Bone marrow aspirate smear
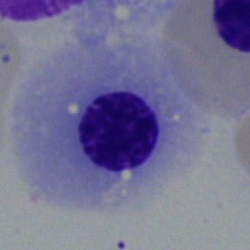

Morphology consistent with an erythroblast.